Bone marrow smear; 40× objective, oil immersion — 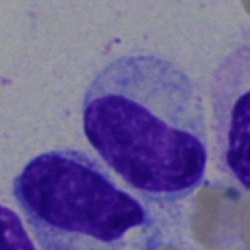
Specimen: bone marrow smear.
Cell type: metamyelocyte.
Lineage: myeloid.